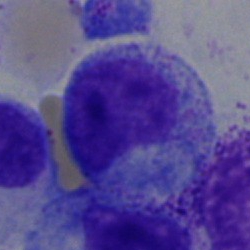Q: Identify the cell.
A: Myelocyte.